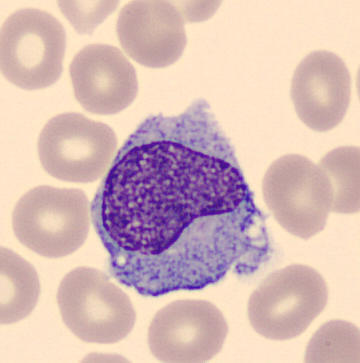Cell at the center identified as a monocyte.